Bone marrow smear · single-cell crop · image size 250×250: 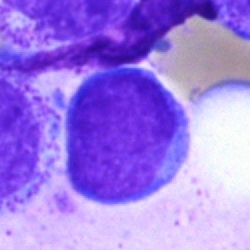

This is a blast.